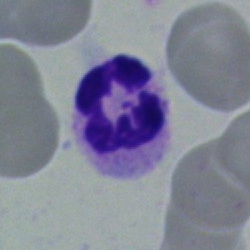
Q: What type of cell is this?
A: This is a polymorphonuclear neutrophil.